Bone marrow smear:
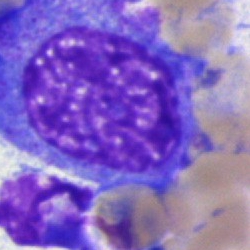Specimen: bone marrow smear.
Cell type: promyelocyte.